Bone marrow smear: 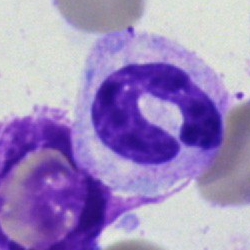
Morphology → stab cell.